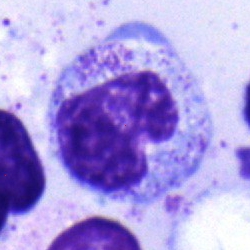

Specimen: bone marrow aspirate smear.
Classification: metamyelocyte.